Field centered on one cell; bone marrow smear.
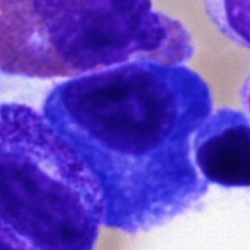Cell type: plasma cell.